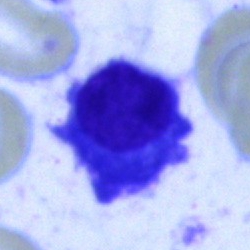 Showing a plasma cell.